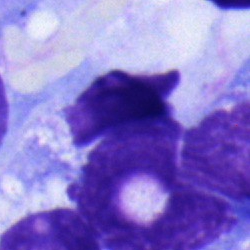

Cell: blast.